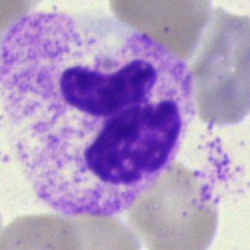The cell shown is a segmented neutrophil.